Bone marrow aspirate smear; Pappenheim-stained
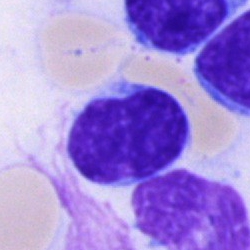

Q: What type of cell is this?
A: Lymphocyte.